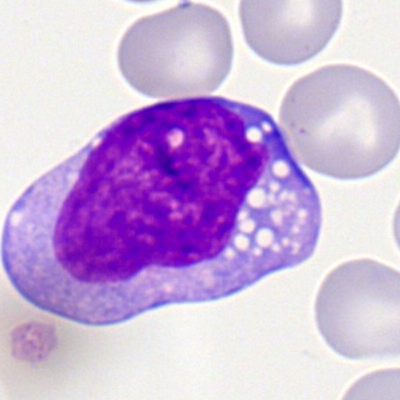
Cell at the center identified as a monocyte.